Image size 250×250 · bone marrow aspirate smear:
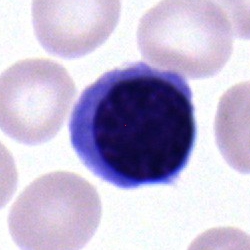 Specimen: bone marrow smear.
Classification: nucleated red blood cell.